Bone marrow aspirate smear · MGG-stained: 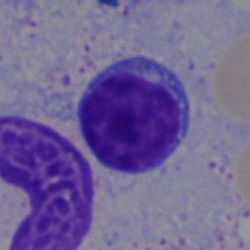
Morphology consistent with a lymphocyte.